Cell of interest centered in the field; bone marrow aspirate smear: 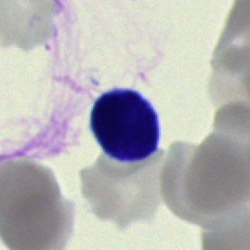

Cell type = lymphocyte.